Bone marrow smear: 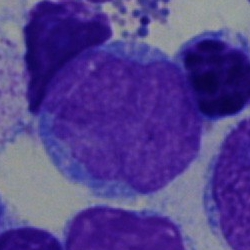The cell shown is a blast.